Pappenheim-stained; bone marrow smear
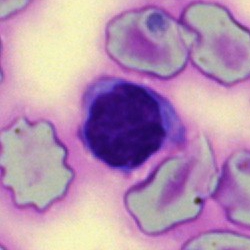
Cell: lymphocyte.